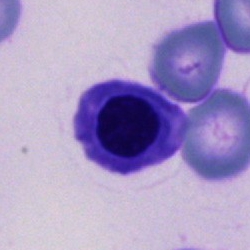Single-cell crop from a bone marrow smear: normoblast.